Bone marrow aspirate smear — 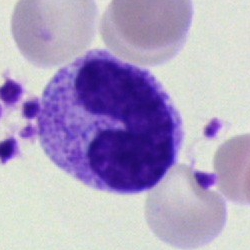Cell: band neutrophil.